Bone marrow smear:
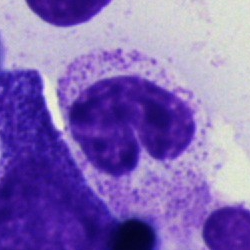
Showing a band neutrophil.